Bone marrow aspirate smear. May-Grünwald-Giemsa stain
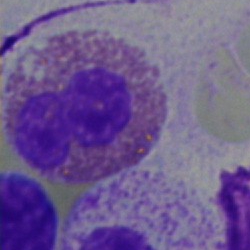

Cell at the center identified as an eosinophilic granulocyte.